Bone marrow smear: 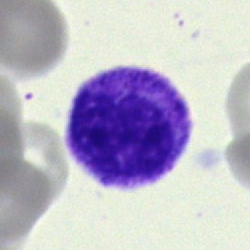 Specimen: bone marrow smear.
Cell type: myelocyte.
Lineage: myeloid.